Bone marrow smear: 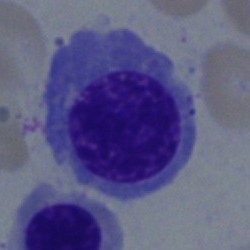Morphology consistent with a nucleated red cell.